Bone marrow smear. Image size 250×250. MGG-stained.
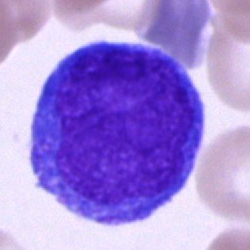Morphology consistent with a blast.